Brightfield, 40× oil-immersion objective · bone marrow aspirate smear · single-cell crop — 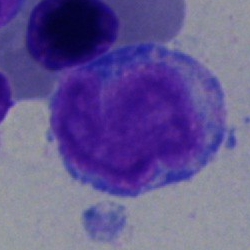

A blast.